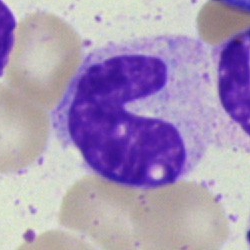 Bone marrow aspirate smear, cell at the center — stab cell.